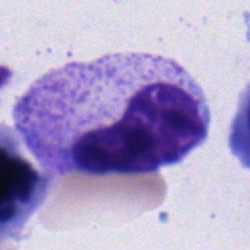 Cell: metamyelocyte.